Peripheral blood smear: 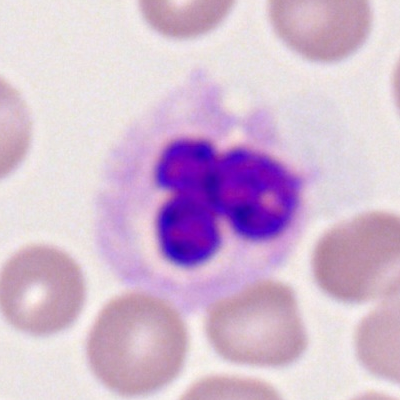 Classification: neutrophil (segmented).